Peripheral blood smear:
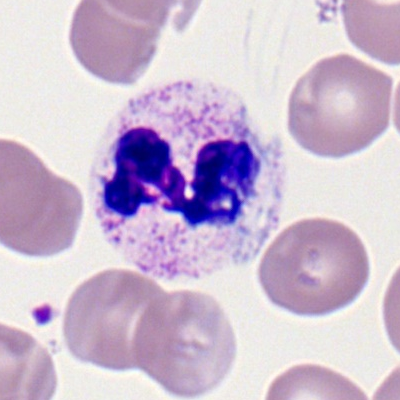A neutrophil (segmented).